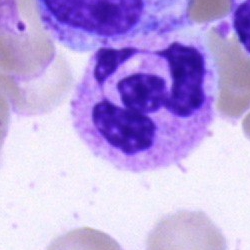

Cell: polymorphonuclear neutrophil.